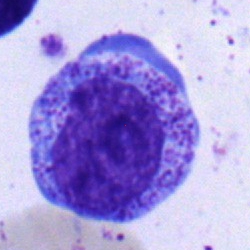Q: What type of cell is this?
A: A promyelocyte.